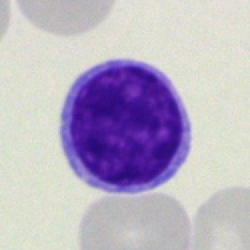
The cell shown is a lymphocyte.